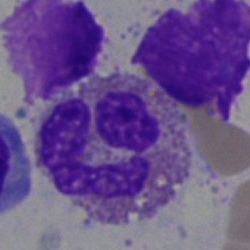

Morphological class = eosinophilic granulocyte.